Bone marrow aspirate smear
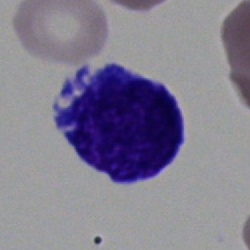Q: Identify the cell.
A: This is a blast cell.